Bone marrow aspirate smear
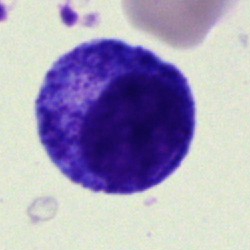

The cell type is progranulocyte.